Bone marrow aspirate smear.
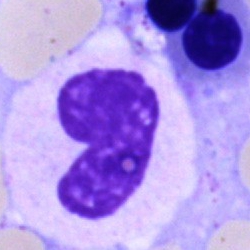 Q: What cell is this?
A: It is a metamyelocyte.